Bone marrow smear
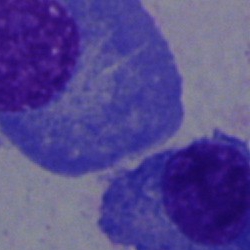 Morphology → plasmacyte.